Bone marrow aspirate smear: 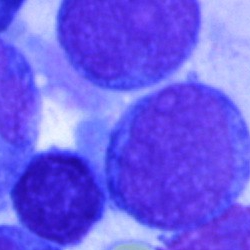 The classification is blast.